250×250 px. Pappenheim-stained. Bone marrow smear: 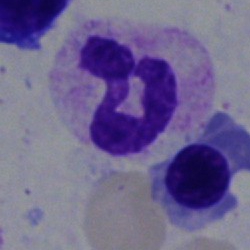
Q: What cell is this?
A: Segmented neutrophil.